May-Grünwald-Giemsa/Pappenheim stain; 250 by 250 pixels; bone marrow aspirate smear.
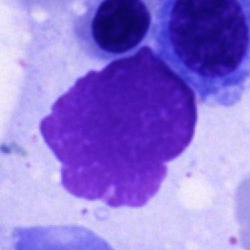Q: What is shown here?
A: Artifact.